Bone marrow aspirate smear. 40× oil immersion: 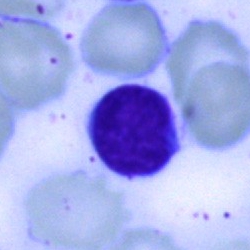

The cell type is lymphocyte.